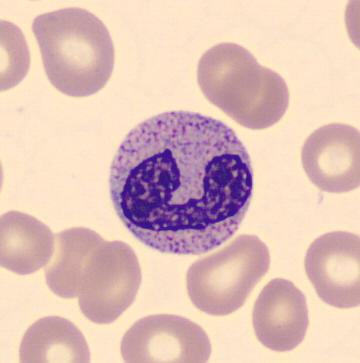 Image: Peripheral blood smear.
Identified as a band neutrophil.